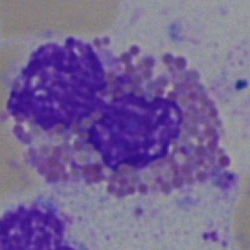Morphological class: eosinophil.